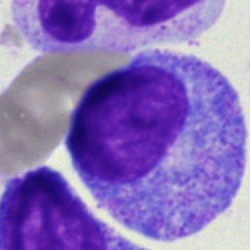
Cell type — myelocyte.